Image size 250×250. Bone marrow smear — 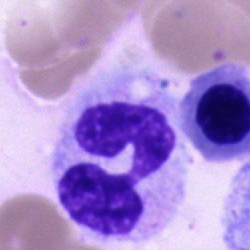 Q: Identify the cell.
A: This is a polymorphonuclear neutrophil.